Bone marrow smear:
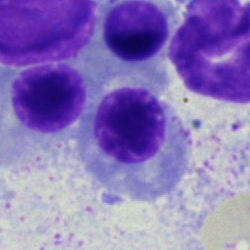 Showing a nucleated red blood cell.